Brightfield microscopy, 40× oil immersion; bone marrow smear — 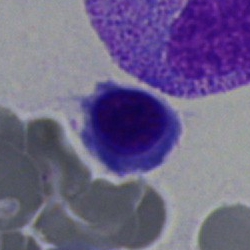
Normoblast.